Peripheral blood smear — 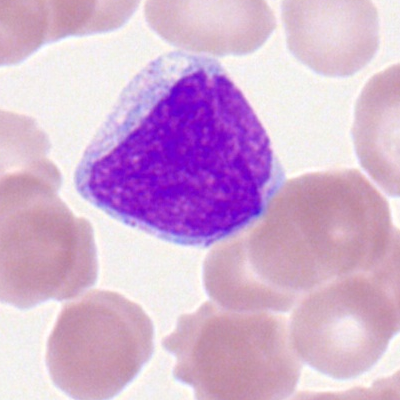

This is a myeloid blast.